Bone marrow smear. Brightfield microscopy, 40× oil immersion. May-Grünwald-Giemsa/Pappenheim stain
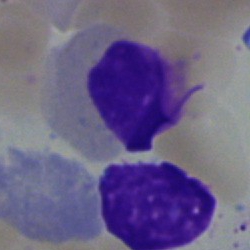

An artefact.